Pappenheim-stained · bone marrow aspirate smear: 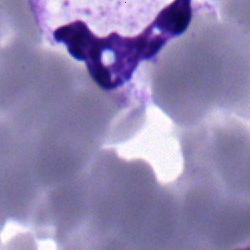 Cell = neutrophil (segmented).